Bone marrow smear · brightfield microscopy, 40× oil immersion:
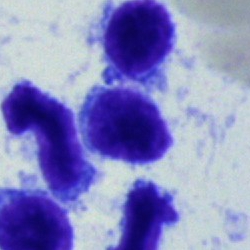

The cell shown is a lymphocyte.